Bone marrow smear
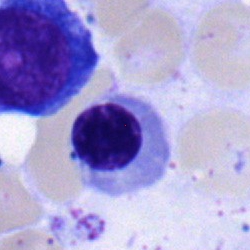

Cell type — nucleated red cell.